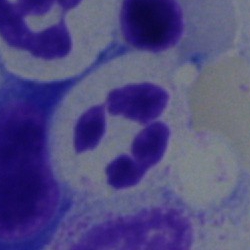
Q: What is the morphological classification of this cell?
A: A polymorphonuclear neutrophil.